Bone marrow smear. MGG-stained — 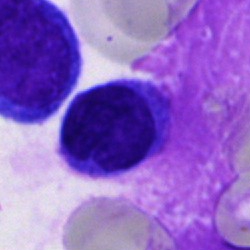 Cell = artefact.